Bone marrow aspirate smear:
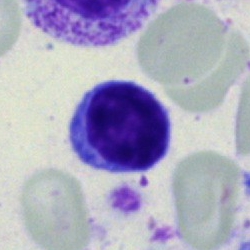

Morphology → lymphocyte.